Bone marrow aspirate smear — 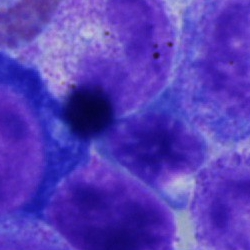
Q: Which cell type is shown here?
A: This is a normoblast.